Bone marrow aspirate smear: 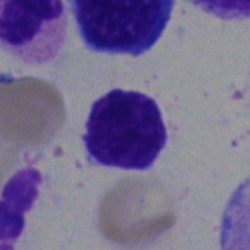 Classification: lymphocyte.